Bone marrow smear:
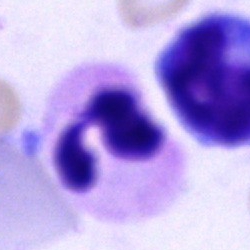 Specimen: bone marrow aspirate smear.
Classification: neutrophil (segmented).